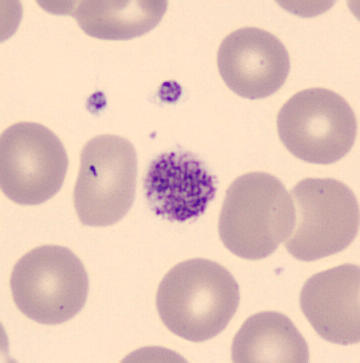
Cell type: platelet (thrombocyte). Peripheral blood smear.